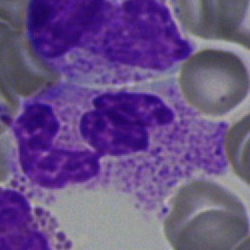

The cell type is polymorphonuclear neutrophil.